Bone marrow aspirate smear. Field centered on one cell.
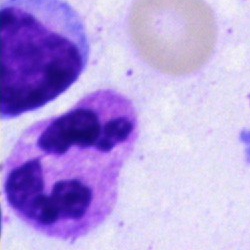

A polymorphonuclear neutrophil.